40× objective, oil immersion · bone marrow aspirate smear
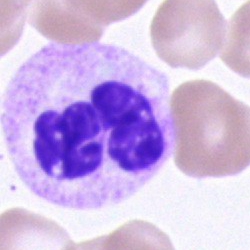

Morphology consistent with a neutrophil (segmented).